Bone marrow aspirate smear — 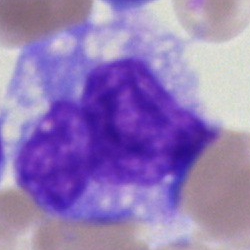

The classification is monocyte.